Bone marrow aspirate smear. Brightfield, 40× oil-immersion objective. MGG-stained
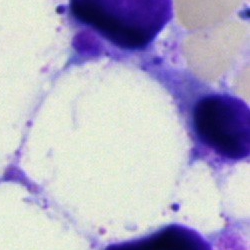The cell is artifact.